Bone marrow smear:
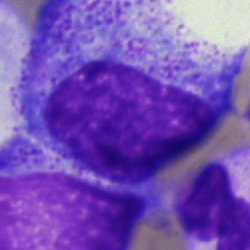

A progranulocyte.